Bone marrow aspirate smear; image size 250×250.
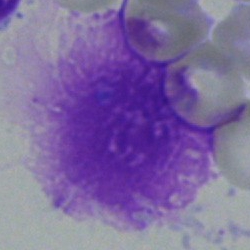 Q: What is shown here?
A: An artefact.